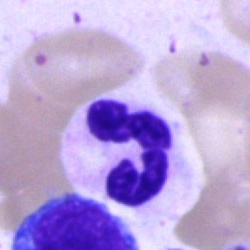 The morphological class is segmented neutrophil.